Bone marrow aspirate smear:
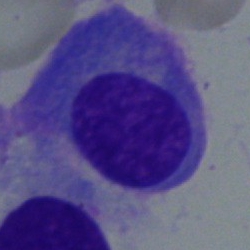

Q: What cell is this?
A: A plasma cell.